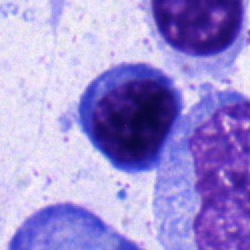 Specimen: bone marrow smear.
Cell type: normoblast.